MGG-stained · bone marrow aspirate smear: 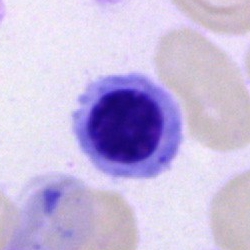
Morphology — nucleated red cell.